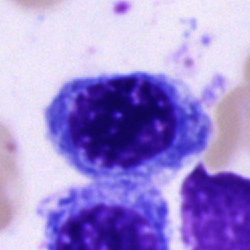

Morphological class = normoblast.